Bone marrow smear; 250×250:
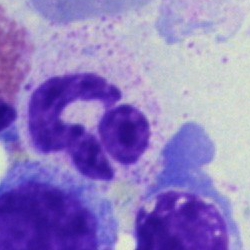Morphological class: polymorphonuclear neutrophil.